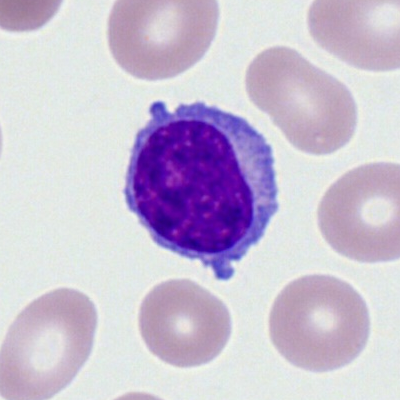
Specimen: peripheral blood film.
Cell type: lymphocyte.
Lineage: lymphoid.